Bone marrow aspirate smear
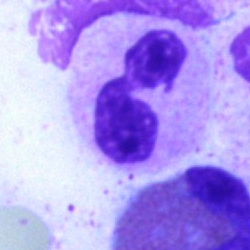 Morphology → polymorphonuclear neutrophil.